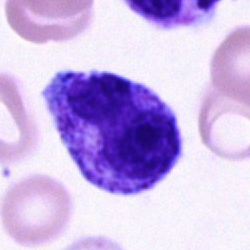{"cell_type": "metamyelocyte"}